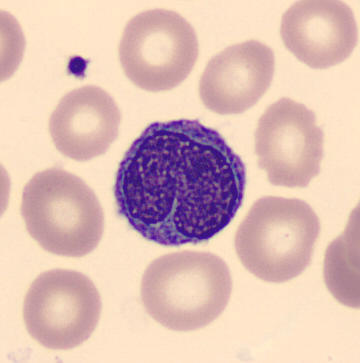 The cell shown is a monocyte.